Brightfield microscopy, 40× oil immersion; bone marrow smear: 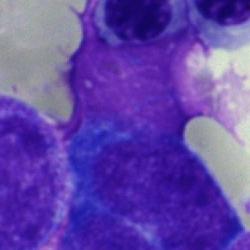 The cell shown is an artefact.